Bone marrow smear.
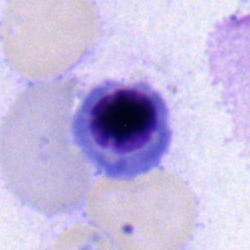 Morphology consistent with a nucleated red cell.